Bone marrow aspirate smear — 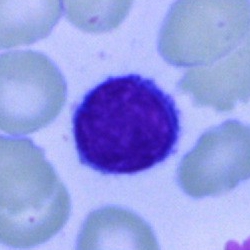

Q: What cell is this?
A: This is a lymphocyte.